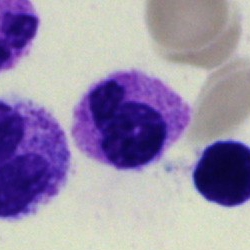
A polymorphonuclear neutrophil on a bone marrow smear.